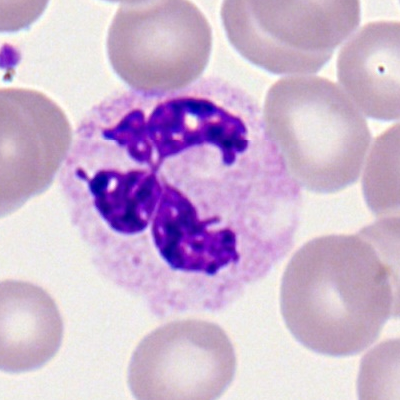

Peripheral blood film, cell at the center — neutrophil (segmented).